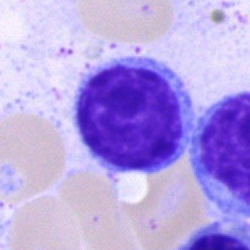Cell type = lymphocyte.